Bone marrow smear · brightfield microscopy, 40× oil immersion — 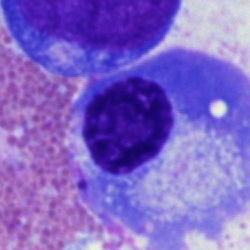

Showing a plasmacyte.